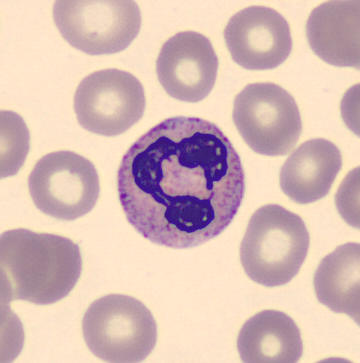

Acquisition: Peripheral blood film. Q: What type of cell is this?
A: It is a polymorphonuclear neutrophil.